Peripheral blood smear:
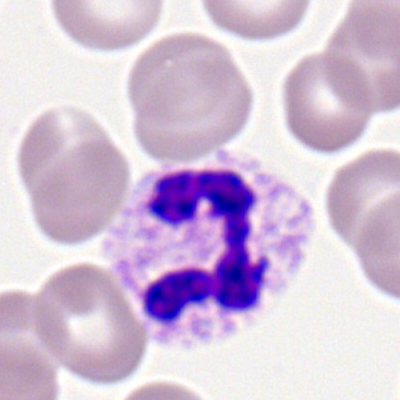

Cell at the center identified as a segmented neutrophil.